Bone marrow aspirate smear; 250×250; MGG-stained — 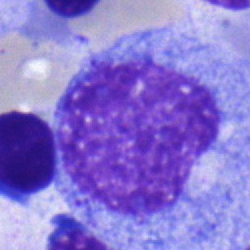 The classification is progranulocyte.